Bone marrow aspirate smear
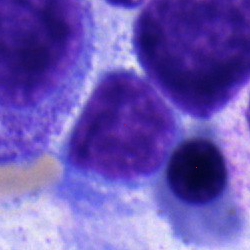 Lymphocyte.